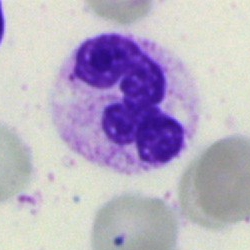

Specimen: bone marrow aspirate smear.
Cell: neutrophil (segmented).
Lineage: myeloid.